Bone marrow aspirate smear · Pappenheim-stained:
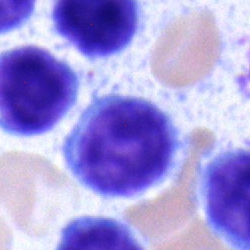The classification is lymphocyte.